Bone marrow smear:
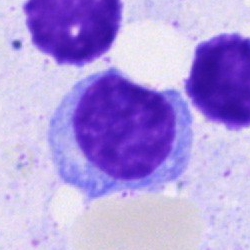

A lymphocyte.